Peripheral blood smear.
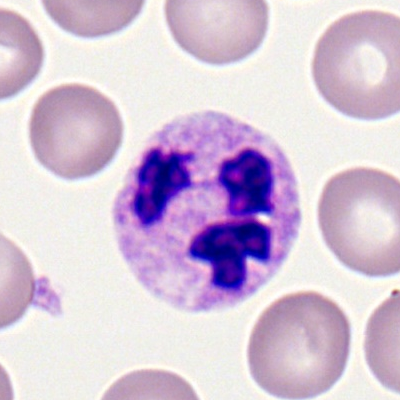

Showing a neutrophil (segmented).